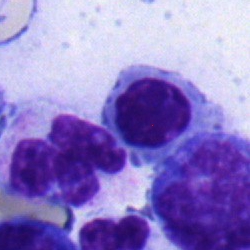 Cell = nucleated red cell.